Bone marrow aspirate smear:
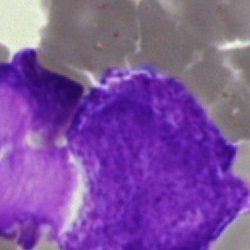 This is a blast cell.